Cell of interest centered in the field · bone marrow aspirate smear
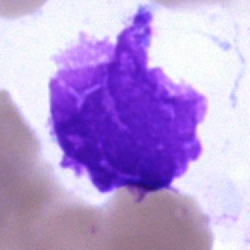Showing an artefact.